Bone marrow smear; field centered on one cell:
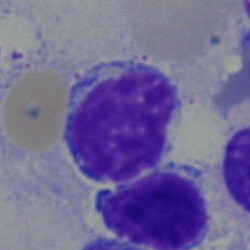

Morphology consistent with a lymphocyte.